Bone marrow smear. Single-cell crop:
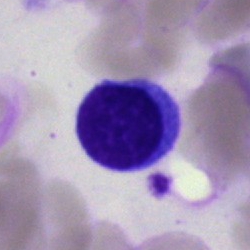Specimen: bone marrow smear.
Classification: lymphocyte.